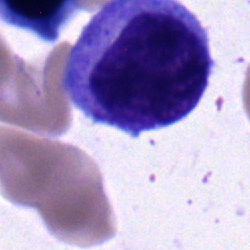

Classification: promyelocyte.